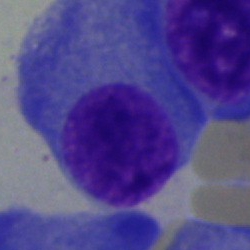
Q: Which cell type is shown here?
A: This is a plasmacyte.